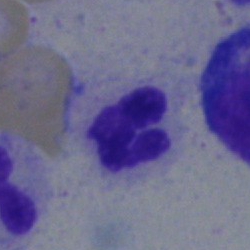 This is a polymorphonuclear neutrophil.